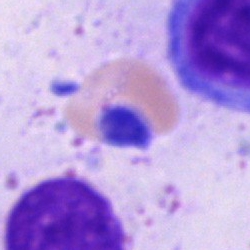
{"cell_type": "artifact"}